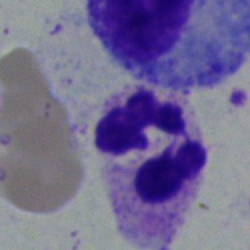 Q: Identify the cell.
A: A polymorphonuclear neutrophil.